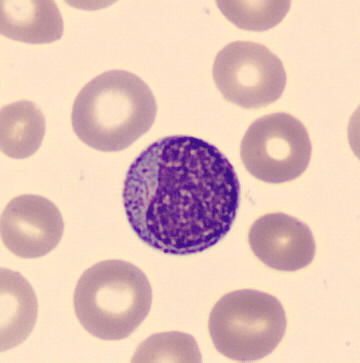{"cell_type": "myelocyte", "lineage": "myeloid"}

Image: Peripheral blood film.